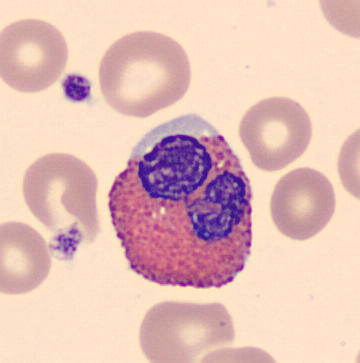 Morphology → eosinophilic granulocyte.